Peripheral blood film
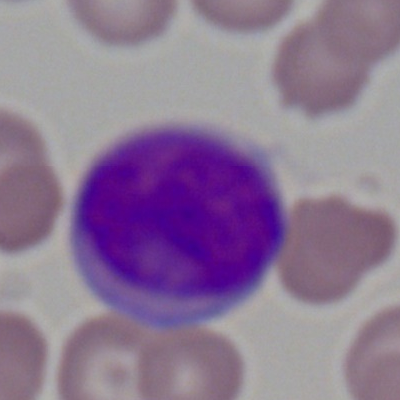

Morphology — myeloid blast.